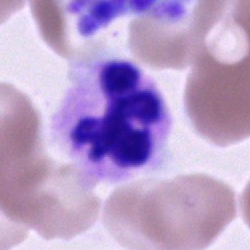
Q: What cell is this?
A: This is a segmented neutrophil.